MGG-stained. Bone marrow aspirate smear — 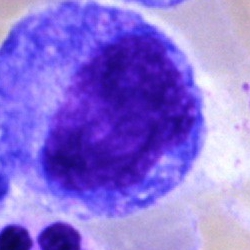
Classification = progranulocyte.